Bone marrow smear — 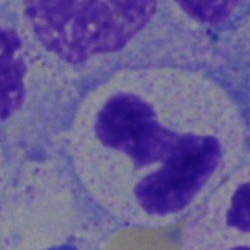 Q: What is the morphological classification of this cell?
A: It is a polymorphonuclear neutrophil.